May-Grünwald-Giemsa/Pappenheim stain; bone marrow aspirate smear.
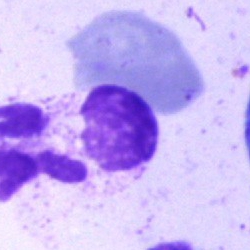
Specimen: bone marrow smear.
Cell: artifact.